Bone marrow smear — 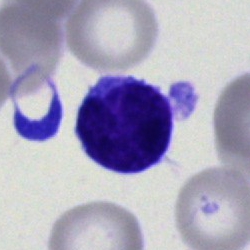
Impression — blast cell.